Peripheral blood film.
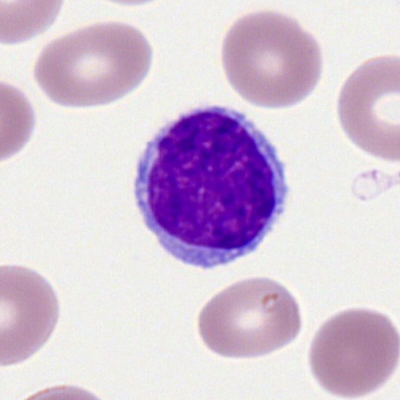Showing a lymphocyte.